40× oil immersion · bone marrow smear — 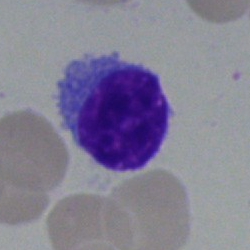

Cell type: lymphocyte.